Single-cell crop; bone marrow smear: 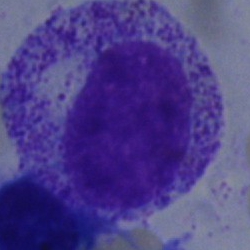 Specimen: bone marrow smear.
Morphological class: myelocyte.
Lineage: myeloid.